Bone marrow smear · single-cell crop.
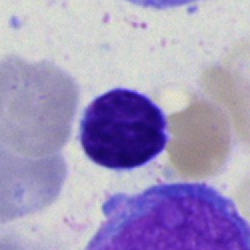 Morphology — lymphocyte.